Bone marrow aspirate smear — 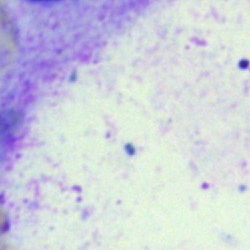 Q: What is shown here?
A: Artifact.